Bone marrow smear.
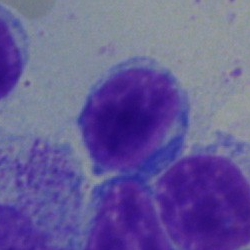
The cell shown is a lymphocyte.